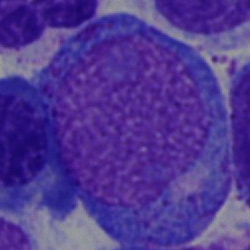

Promyelocyte.